Bone marrow aspirate smear:
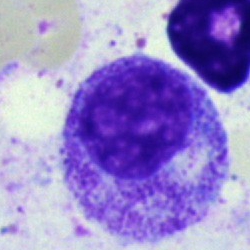

Cell = promyelocyte.